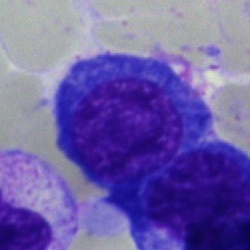

Impression → normoblast.